100× oil immersion; Romanowsky stain; peripheral blood smear — 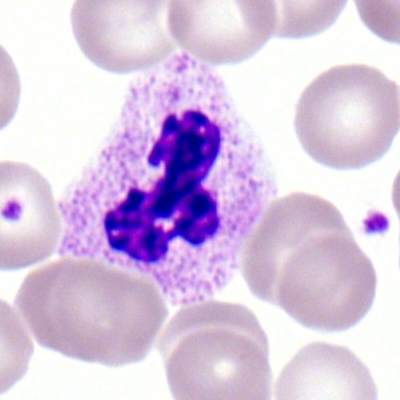 Showing a neutrophil (segmented).